Bone marrow aspirate smear. May-Grünwald-Giemsa stain. Single-cell crop
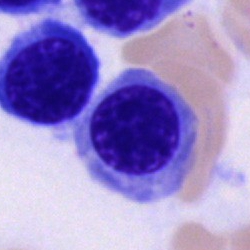

Morphology → erythroblast.